Bone marrow aspirate smear:
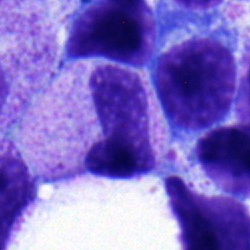
Q: What is the morphological classification of this cell?
A: It is a neutrophil (band).